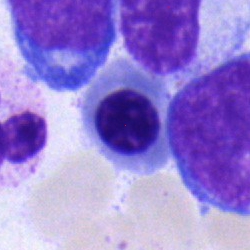

Bone marrow smear showing a nucleated red cell.